Bone marrow aspirate smear
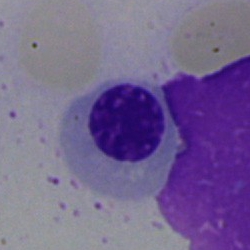 Nucleated red cell.